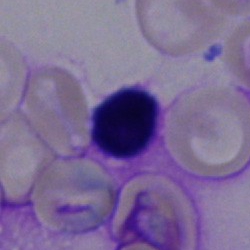The cell shown is a lymphocyte.